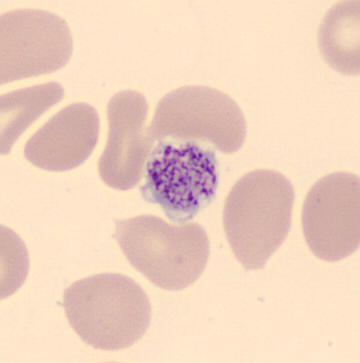Platelet (thrombocyte). Image: Peripheral blood film.